Bone marrow smear — 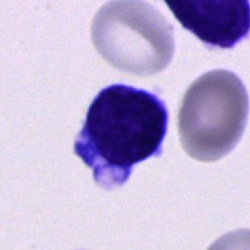
Specimen: bone marrow smear.
Classification: unidentifiable cell.